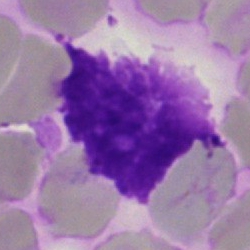Specimen: bone marrow aspirate smear.
Classification: artefact.